40× objective, oil immersion. Cell of interest centered in the field. Bone marrow aspirate smear: 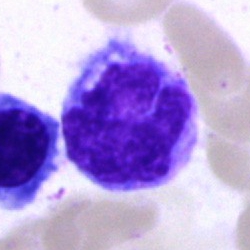
Specimen: bone marrow aspirate smear.
Cell type: monocyte.